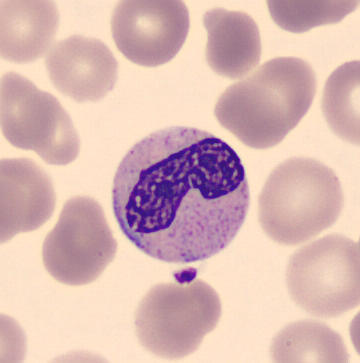 Cell — stab cell. Peripheral blood film.